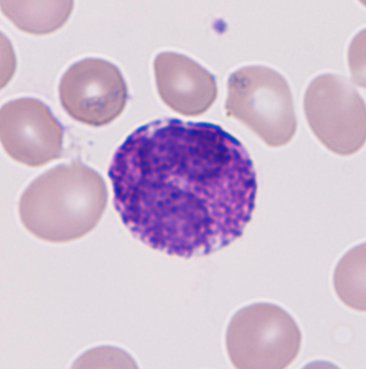 Cell — basophil.
Image: Peripheral blood film · field centered on one cell.